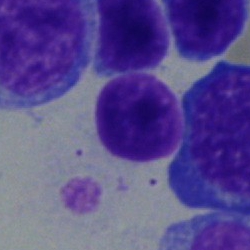 The morphological class is lymphocyte.